Pappenheim-stained. Bone marrow aspirate smear.
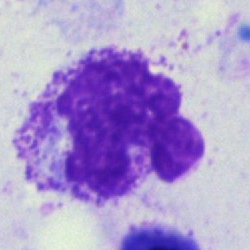
Morphological class — artefact.